Bone marrow aspirate smear: 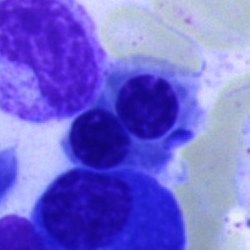 A nucleated red cell.